Bone marrow smear: 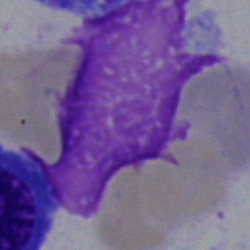 Cell: artifact.